Bone marrow aspirate smear — 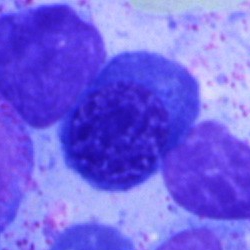
{"cell_type": "normoblast", "lineage": "erythroid"}